Bone marrow smear; 250 by 250 pixels
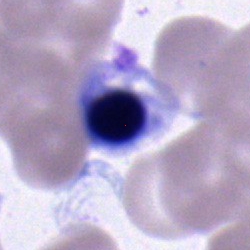 A nucleated red blood cell.